Bone marrow smear.
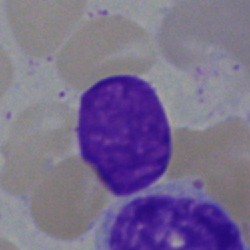 Showing an artifact.